Bone marrow aspirate smear:
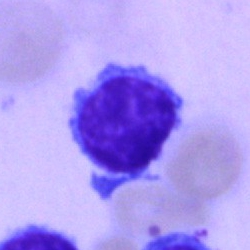The morphological class is lymphocyte.